Bone marrow aspirate smear.
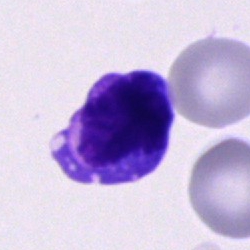

Q: What is shown here?
A: Unidentifiable cell.